Bone marrow smear.
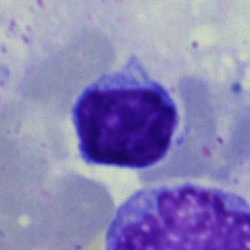 Q: Identify the cell.
A: A lymphocyte.